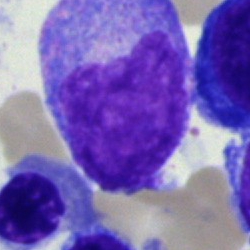 Classification: promyelocyte.